Image size 250×250. Brightfield microscopy, 40× oil immersion. Bone marrow aspirate smear
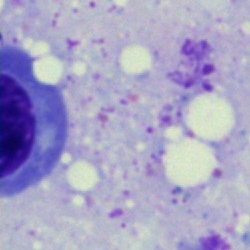
Morphology consistent with an artifact.